Bone marrow aspirate smear:
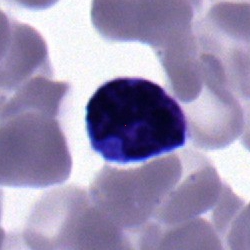Q: What is shown here?
A: Lymphocyte.